Peripheral blood film: 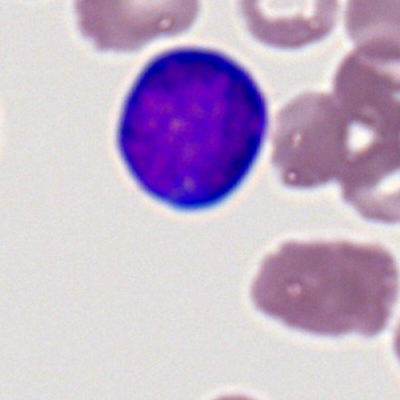Cell: myeloblast.